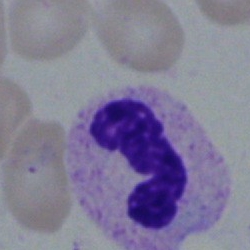
Specimen: bone marrow smear.
Classification: band-form neutrophil.